Cropped around one cell. Peripheral blood film. Brightfield, 100× oil-immersion objective
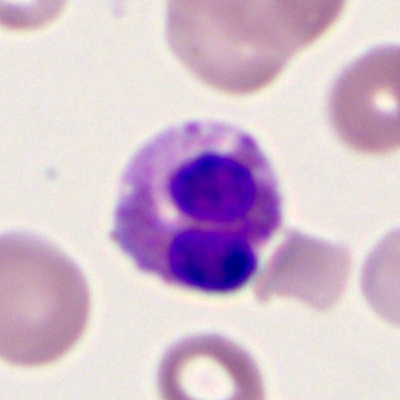

An eosinophilic granulocyte.